Bone marrow smear. Single-cell crop
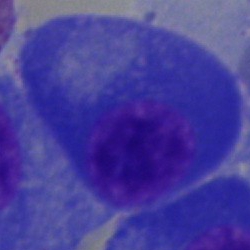

Q: What is the morphological classification of this cell?
A: Plasmacyte.